Bone marrow aspirate smear · field centered on one cell — 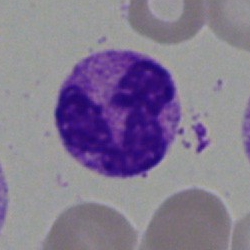Morphological class: segmented neutrophil.